Bone marrow aspirate smear
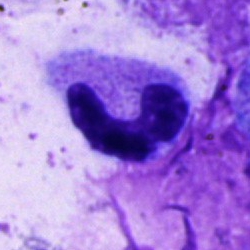Impression — segmented neutrophil.